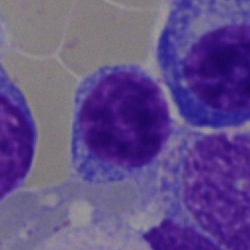
Q: What is shown here?
A: Lymphocyte.